Bone marrow aspirate smear.
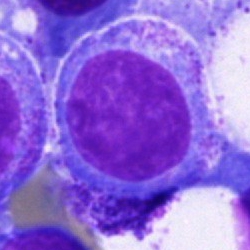{"cell_type": "blast"}